Bone marrow smear: 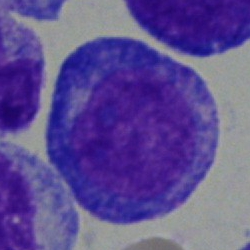 Q: What is shown here?
A: A proerythroblast.